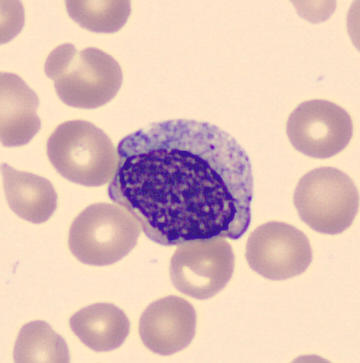
The cell shown is a myelocyte.

Acquisition: Peripheral blood film.